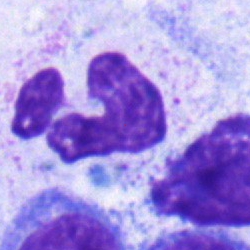 Classification — neutrophil (segmented).